Bone marrow smear — 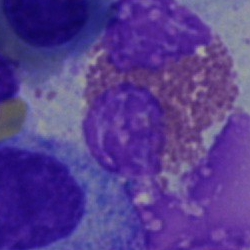Q: What type of cell is this?
A: It is an eosinophil.